Bone marrow aspirate smear: 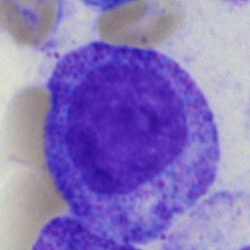

Q: What type of cell is this?
A: It is a promyelocyte.